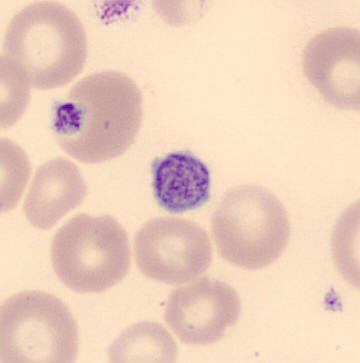

Peripheral blood smear showing a platelet.